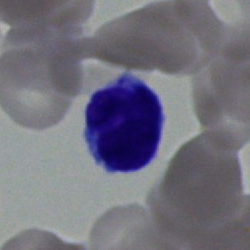Q: What type of cell is this?
A: This is a lymphocyte.